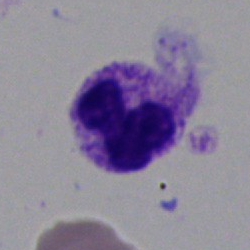 A segmented neutrophil.